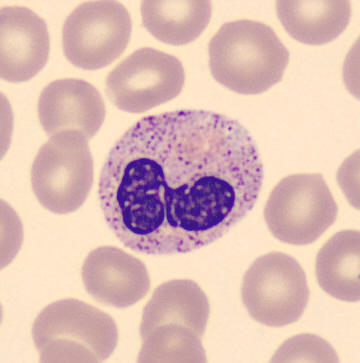The classification is band neutrophil.